Bone marrow aspirate smear:
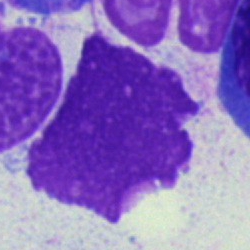 This is an artifact.